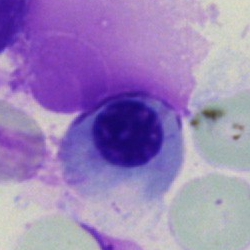 Cell = normoblast.